Bone marrow smear
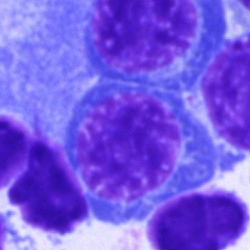
Cell at the center identified as a normoblast.